Bone marrow smear · 250×250 — 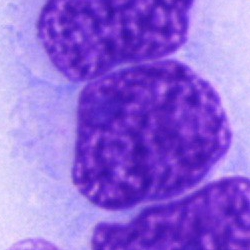 Artefact.